250 by 250 pixels · bone marrow aspirate smear — 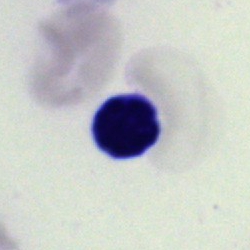
Showing a lymphocyte.